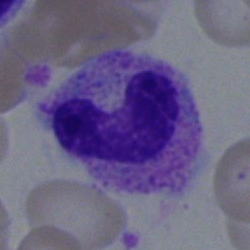Specimen: bone marrow smear.
Classification: band-form neutrophil.
Lineage: myeloid.